Peripheral blood smear:
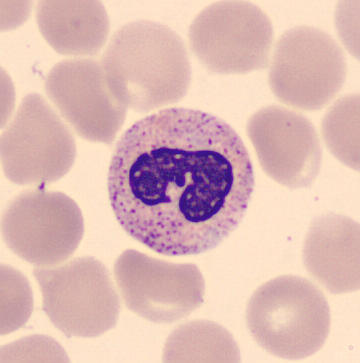The cell is band-form neutrophil.